Bone marrow aspirate smear.
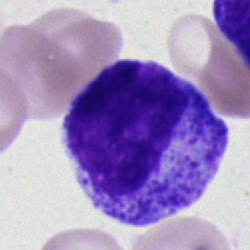Myelocyte.